Bone marrow aspirate smear: 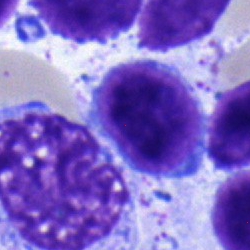 Cell at the center identified as a lymphocyte.